Bone marrow smear: 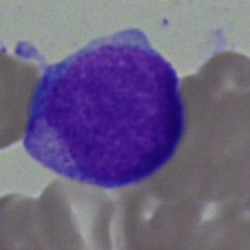

Specimen: bone marrow smear.
Cell: blast.